Field centered on one cell; bone marrow smear
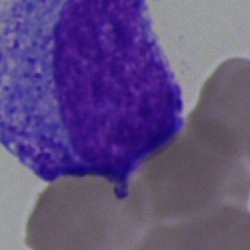Cell at the center identified as a progranulocyte.